Image size 250×250 · bone marrow smear: 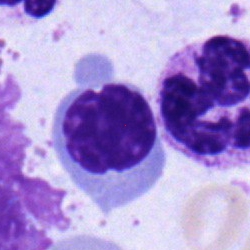 Erythroblast.